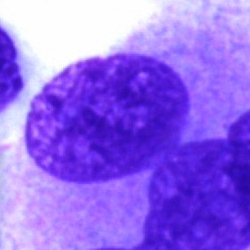Morphology → artifact.